400×400; peripheral blood film:
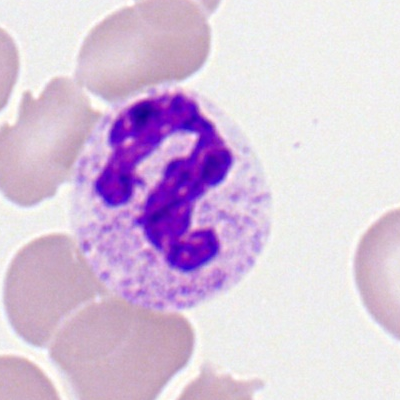

Q: Identify the cell.
A: This is a neutrophil (segmented).